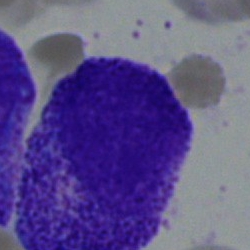

Single-cell crop from a bone marrow smear: progranulocyte.